Brightfield, 40× oil-immersion objective; bone marrow smear.
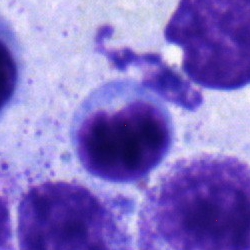 This is a lymphocyte.